Peripheral blood smear: 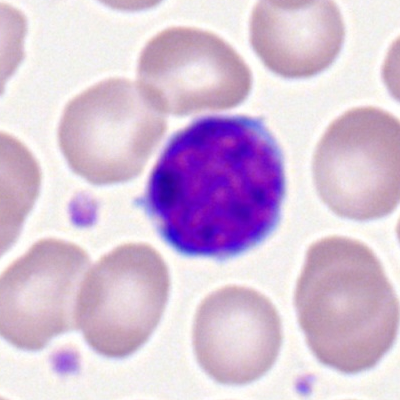

A lymphocyte.